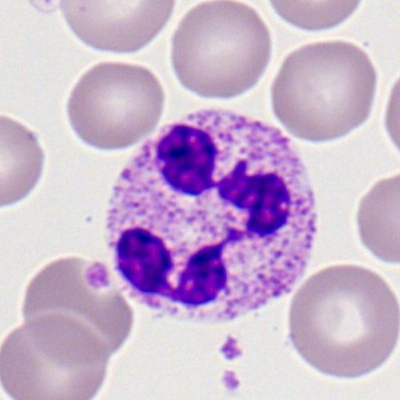
Morphology consistent with a polymorphonuclear neutrophil.